Bone marrow aspirate smear — 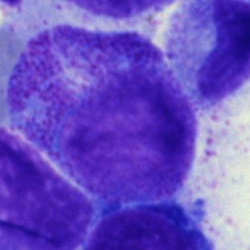 Q: What is shown here?
A: A progranulocyte.